Bone marrow smear — 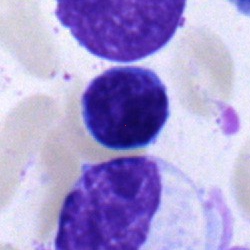
Morphology consistent with a lymphocyte.